Brightfield microscopy, 40× oil immersion · bone marrow aspirate smear: 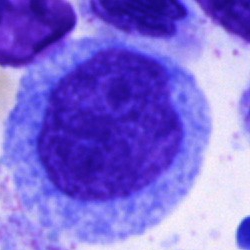

Impression → progranulocyte.